250×250 px · bone marrow smear · 40× oil immersion.
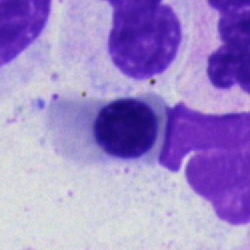
Specimen: bone marrow aspirate smear.
Cell type: normoblast.